Single-cell crop. Bone marrow smear:
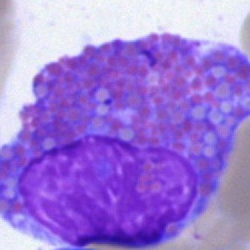Showing an eosinophilic granulocyte.